Pappenheim-stained. Bone marrow aspirate smear. Image size 250×250
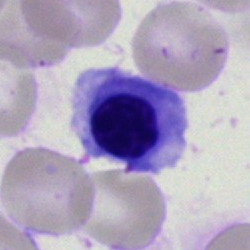
Morphological class: nucleated red blood cell.